Brightfield microscopy, 40× oil immersion; bone marrow aspirate smear; cell of interest centered in the field: 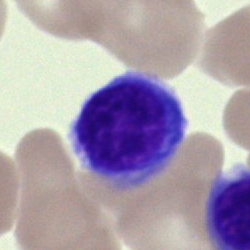
Cell type: lymphocyte.